Bone marrow aspirate smear: 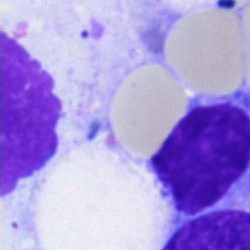 The cell is artifact.